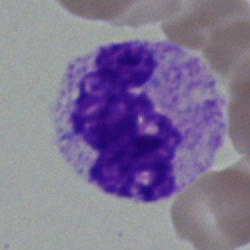Impression — neutrophil (segmented).